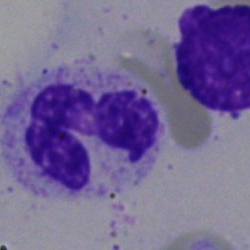

Q: Identify the cell.
A: This is a polymorphonuclear neutrophil.